Bone marrow smear; MGG-stained — 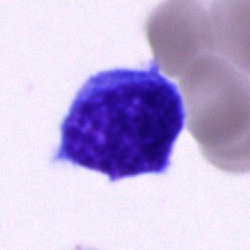This is a blast.